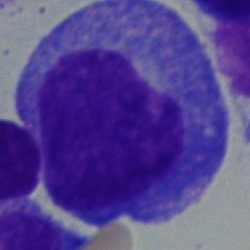Q: What is shown here?
A: Promyelocyte.